250 by 250 pixels · bone marrow smear: 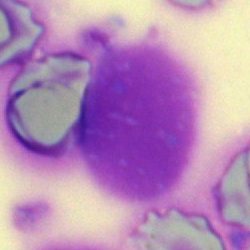

This is an artefact.